Bone marrow aspirate smear; 250×250 px; brightfield microscopy, 40× oil immersion — 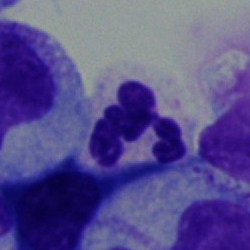

Q: Identify the cell.
A: Neutrophil (segmented).